Field centered on one cell; bone marrow aspirate smear: 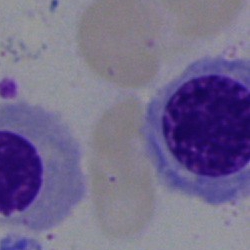

The cell shown is a normoblast.